Peripheral blood film
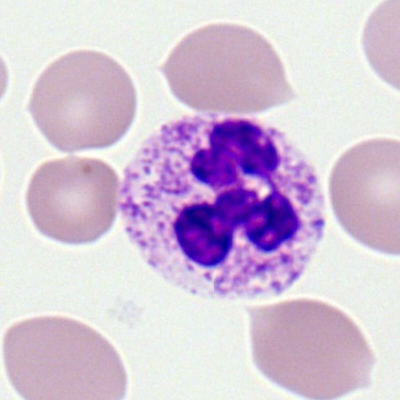
A segmented neutrophil.